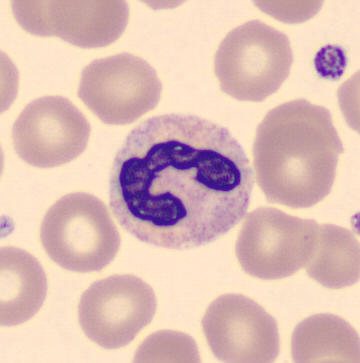 Preparation: Peripheral blood smear.
Band-form neutrophil.